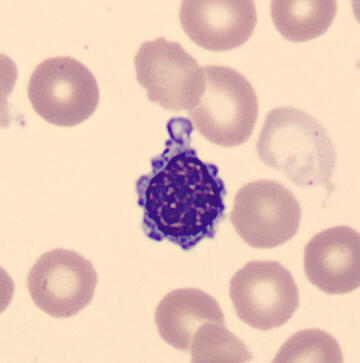 Showing a nucleated red cell. Acquisition: Peripheral blood smear.